May-Grünwald-Giemsa/Pappenheim stain; bone marrow smear
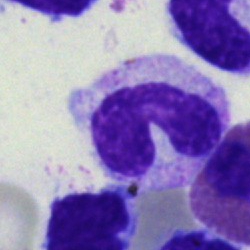 Classification — stab cell.